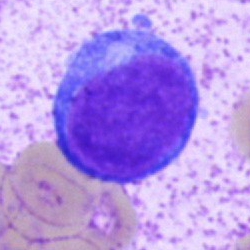Showing a blast.